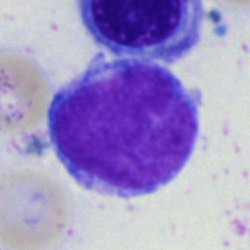

Morphological class: blast.